Bone marrow aspirate smear · 250×250:
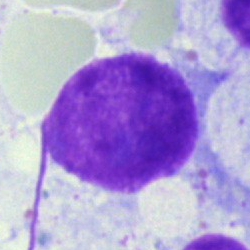 Classification — artefact.